Image size 250×250. Bone marrow smear. 40× objective, oil immersion — 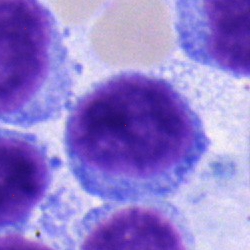 Morphology consistent with a lymphocyte.